Peripheral blood film:
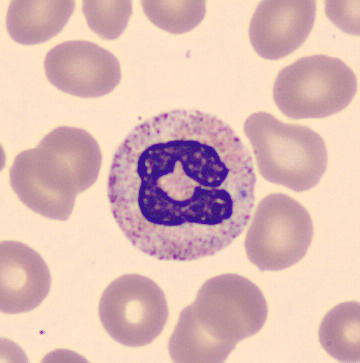A polymorphonuclear neutrophil.